Peripheral blood smear:
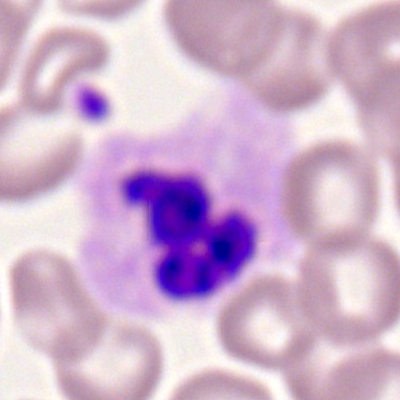
Specimen: peripheral blood smear.
Morphological class: polymorphonuclear neutrophil.